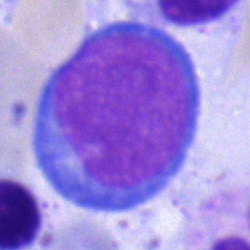 Bone marrow smear showing a pronormoblast.